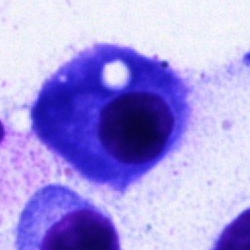 Cell at the center identified as a plasmacyte.